Image size 250×250; bone marrow smear: 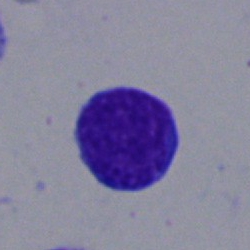Q: What is the morphological classification of this cell?
A: A lymphocyte.